Bone marrow smear — 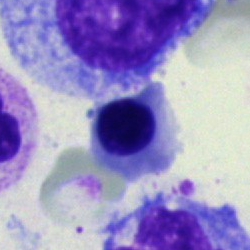Showing a nucleated red cell.